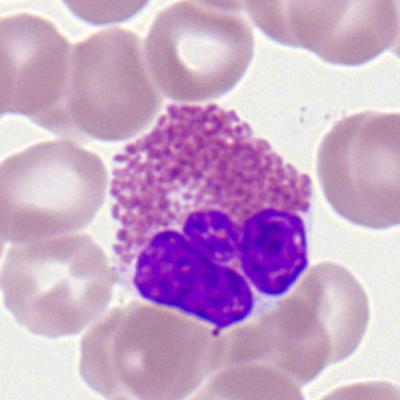
Peripheral blood film, cell at the center — eosinophil.